250×250 px. Bone marrow smear: 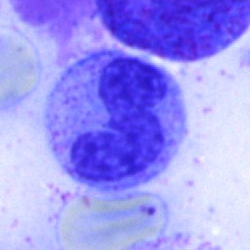
Showing a band neutrophil.